Bone marrow smear; single-cell crop: 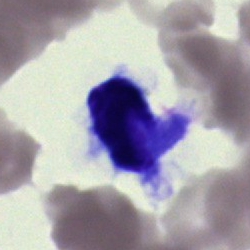

Specimen: bone marrow aspirate smear.
Morphological class: artifact.